Peripheral blood smear. Romanowsky stain. 400×400.
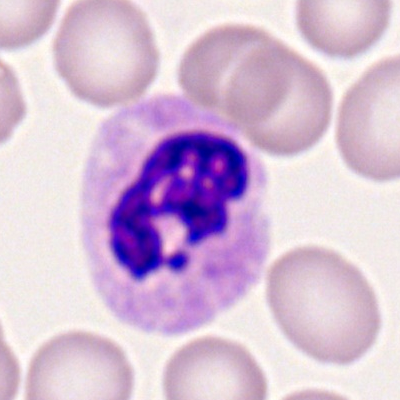Specimen: peripheral blood film.
Cell: polymorphonuclear neutrophil.